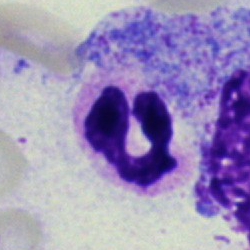

Classification = neutrophil (segmented).